M8 digital microscope (Precipoint), 100× oil immersion. Peripheral blood smear — 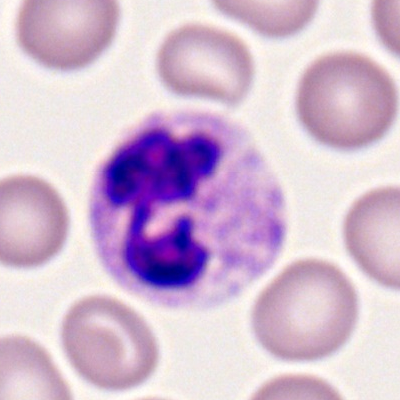 Classification: segmented neutrophil.